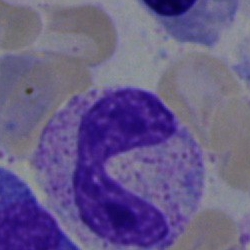

Specimen: bone marrow smear.
Cell type: stab cell.
Lineage: myeloid.